Bone marrow smear — 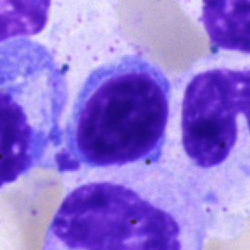 Impression — lymphocyte.